Bone marrow smear:
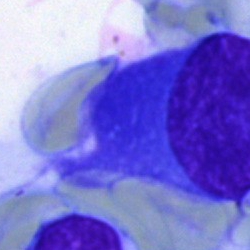 A plasma cell.